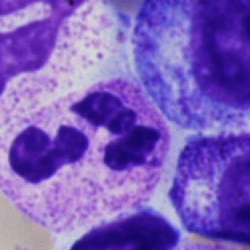

Cell type: polymorphonuclear neutrophil.